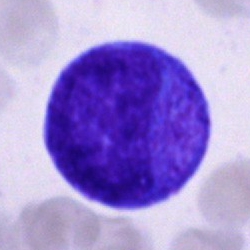 Q: What is the morphological classification of this cell?
A: It is a progranulocyte.